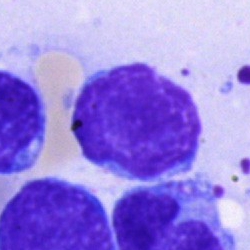

Q: Identify the cell.
A: It is a lymphocyte.